Bone marrow aspirate smear.
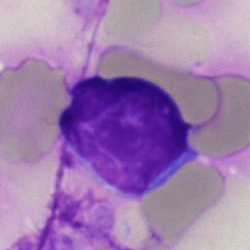
A lymphocyte.